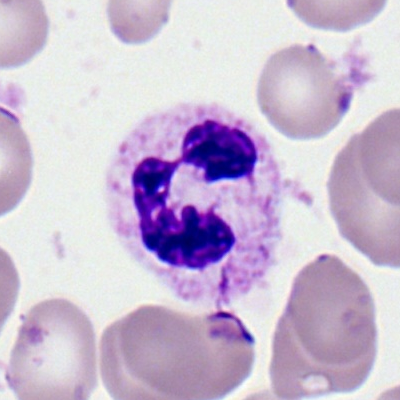Q: What type of cell is this?
A: Segmented neutrophil.